Romanowsky stain · peripheral blood smear · 100× objective, oil immersion:
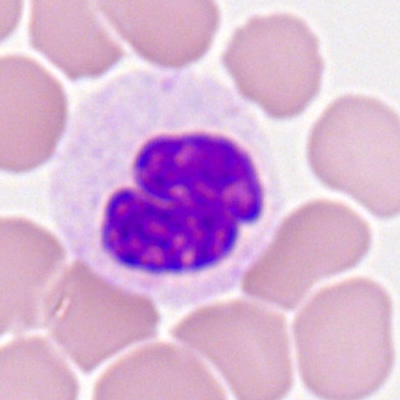Morphology consistent with a segmented neutrophil.